Single-cell crop. Bone marrow aspirate smear — 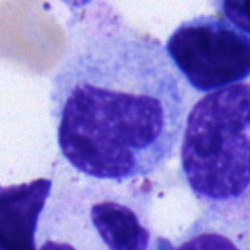 This is a metamyelocyte.